Single-cell crop; peripheral blood smear; 100× oil immersion: 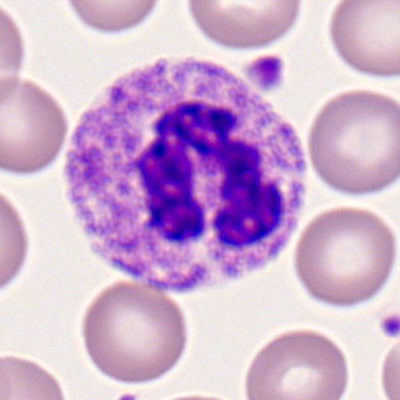 Morphological class — segmented neutrophil.